Cropped around one cell · MGG-stained · bone marrow aspirate smear:
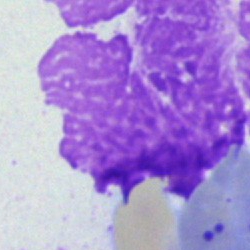

Morphology → artefact.